Bone marrow smear — 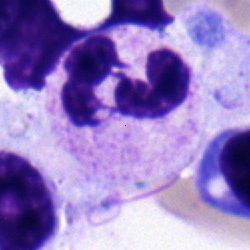 Specimen: bone marrow smear.
Classification: segmented neutrophil.
Lineage: myeloid.